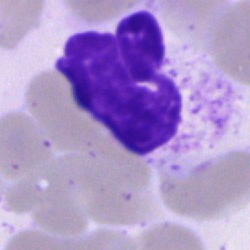
Q: Identify the cell.
A: A neutrophil (segmented).